Bone marrow smear.
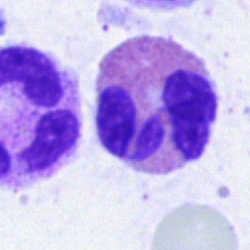
Specimen: bone marrow aspirate smear.
Classification: eosinophilic granulocyte.